360×363; May-Grünwald-Giemsa-stained; peripheral blood smear.
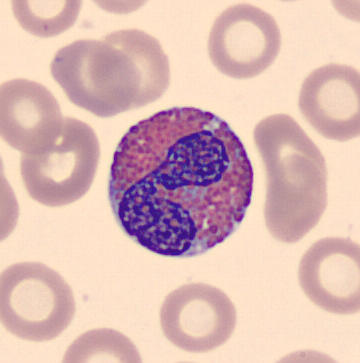 Q: What is shown here?
A: An eosinophil.